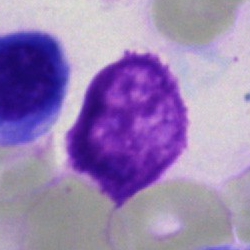

Artefact.